Brightfield microscopy, 40× oil immersion; 250 by 250 pixels; bone marrow smear: 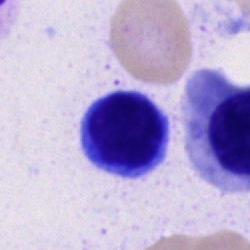

Q: Which cell type is shown here?
A: It is a lymphocyte.